Bone marrow aspirate smear:
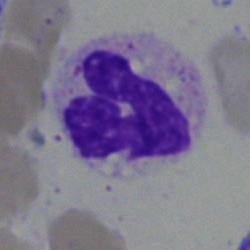Classification: neutrophil (segmented).